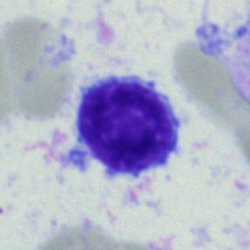
Specimen: bone marrow aspirate smear.
Classification: lymphocyte.